Bone marrow aspirate smear.
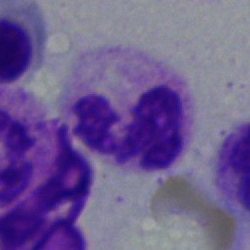{"cell_type": "segmented neutrophil", "lineage": "myeloid"}